Single-cell crop. Bone marrow aspirate smear
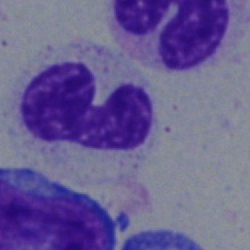 The cell shown is a neutrophil (band).